Bone marrow aspirate smear: 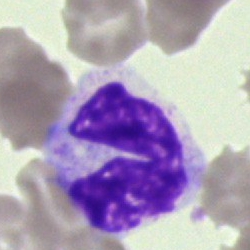

The cell shown is a polymorphonuclear neutrophil.